Brightfield, 40× oil-immersion objective · bone marrow smear: 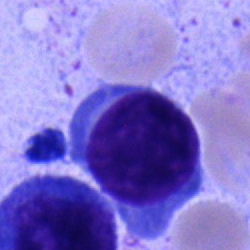
Lymphocyte.